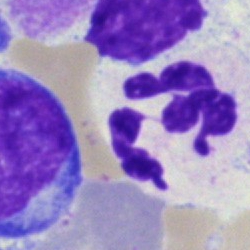 Morphology → neutrophil (segmented).